Bone marrow smear: 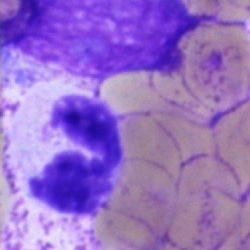Cell type = neutrophil (segmented).